Single-cell crop. Bone marrow smear: 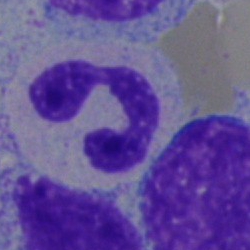 The cell is polymorphonuclear neutrophil.